Bone marrow smear:
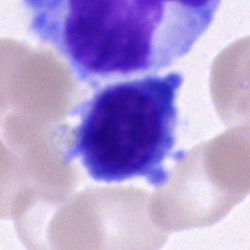

{"cell_type": "nucleated red cell"}